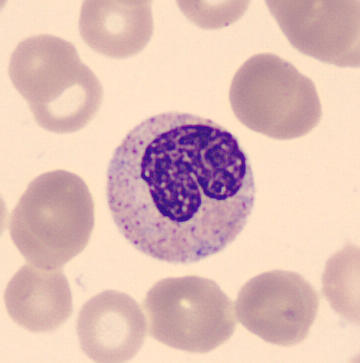Acquisition: Peripheral blood film.

Impression — metamyelocyte.